Bone marrow smear — 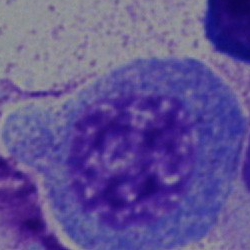 Showing a progranulocyte.